Single-cell crop. Bone marrow smear. Brightfield microscopy, 40× oil immersion:
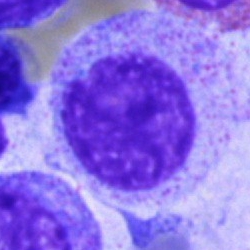

Specimen: bone marrow aspirate smear.
Classification: myelocyte.
Lineage: myeloid.